Bone marrow smear. Pappenheim-stained
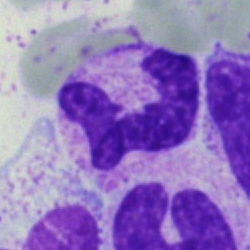

Specimen: bone marrow aspirate smear.
Cell type: polymorphonuclear neutrophil.
Lineage: myeloid.